Bone marrow smear: 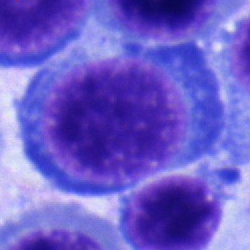Showing a nucleated red blood cell.